Bone marrow aspirate smear: 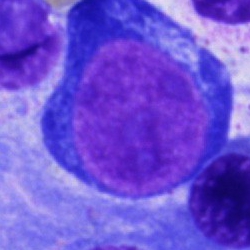

Q: Identify the cell.
A: This is a pronormoblast.